Bone marrow smear:
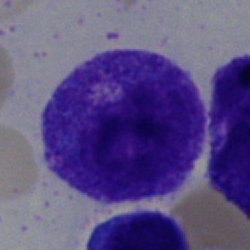 Morphology — progranulocyte.